Peripheral blood smear · Romanowsky stain.
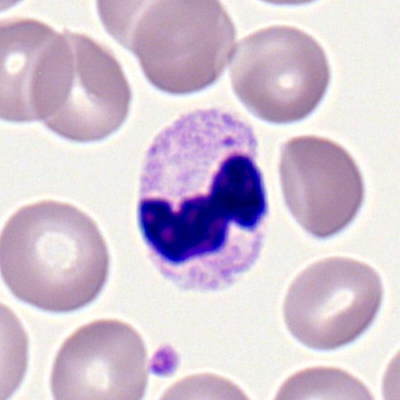 The cell type is neutrophil (segmented).